Bone marrow aspirate smear
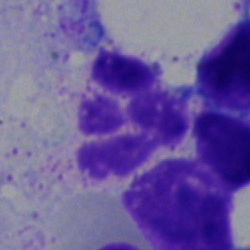

Q: Which cell type is shown here?
A: A polymorphonuclear neutrophil.